Bone marrow smear.
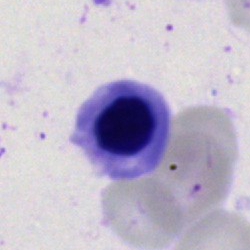

Cell: erythroblast.